Bone marrow smear:
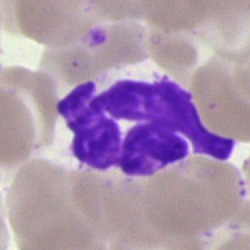 Q: What is shown here?
A: This is an artifact.